Bone marrow smear
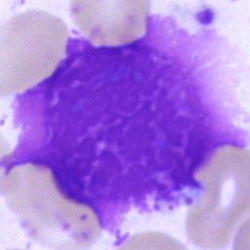The cell type is artefact.